Bone marrow smear:
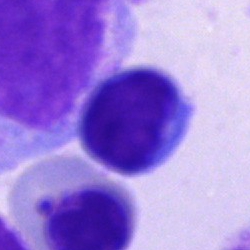

Specimen: bone marrow aspirate smear.
Cell type: lymphocyte.